Bone marrow aspirate smear — 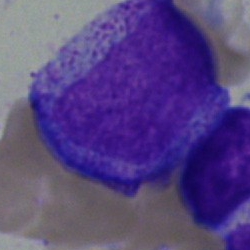
Classification = progranulocyte.